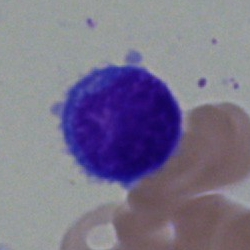

The morphological class is lymphocyte.